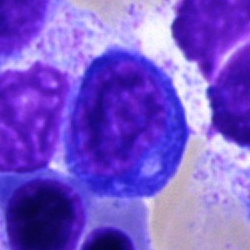
Q: Which cell type is shown here?
A: A normoblast.